Peripheral blood smear · cropped around one cell: 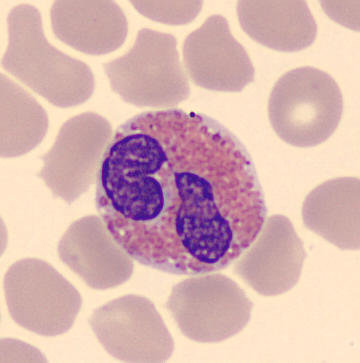

Classification = eosinophilic granulocyte.